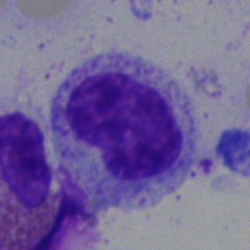
Impression — metamyelocyte.